Peripheral blood film · brightfield, 100× oil-immersion objective.
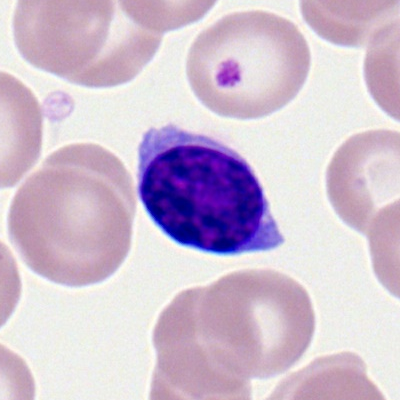Morphology → lymphocyte.